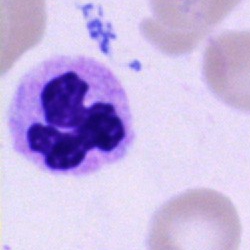Bone marrow smear showing a neutrophil (segmented).